Bone marrow smear; 250 by 250 pixels: 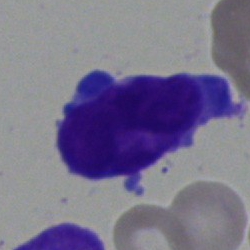 Q: Identify the cell.
A: A blast.